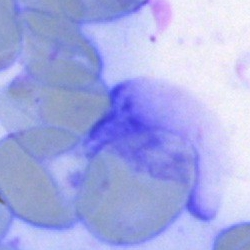
Cell at the center identified as an artefact.